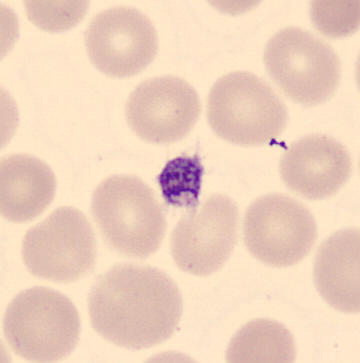

Morphology consistent with a platelet.
Peripheral blood smear.